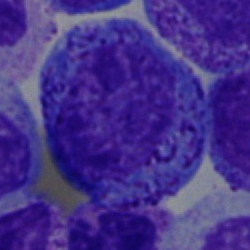
Classification: promyelocyte.